Peripheral blood smear: 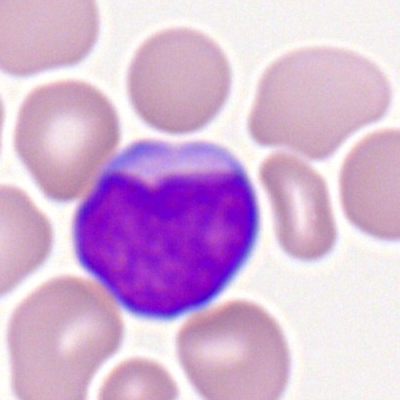Q: Identify the cell.
A: Myeloid blast.